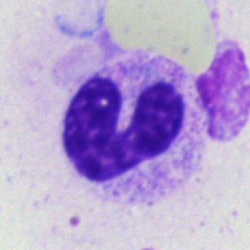
Bone marrow smear showing a neutrophil (band).